Bone marrow smear · cell of interest centered in the field:
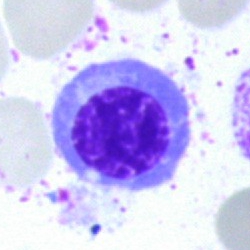Cell type — nucleated red blood cell.